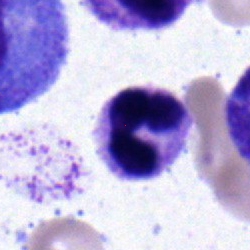 Specimen: bone marrow aspirate smear.
Morphological class: segmented neutrophil.
Lineage: myeloid.